Bone marrow smear.
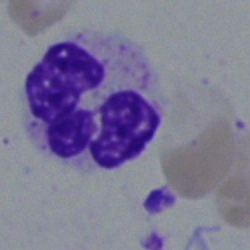
Morphology — polymorphonuclear neutrophil.